Bone marrow smear; 250×250: 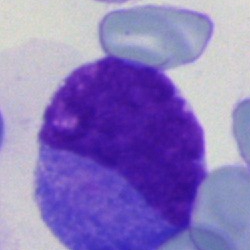
Cell type: blast.